Bone marrow aspirate smear: 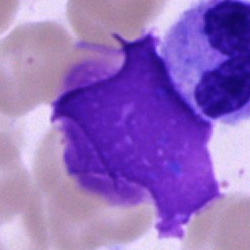

Showing an artifact.